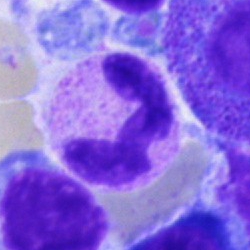 Q: What cell is this?
A: This is a segmented neutrophil.